Peripheral blood film: 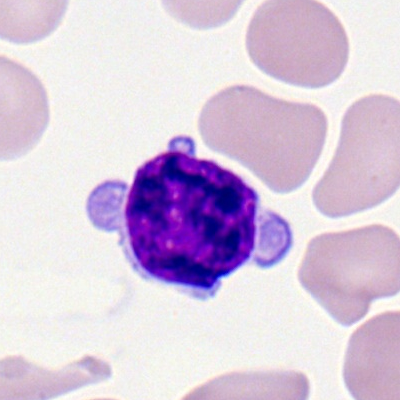
Specimen: peripheral blood film.
Morphological class: typical lymphocyte.
Lineage: lymphoid.